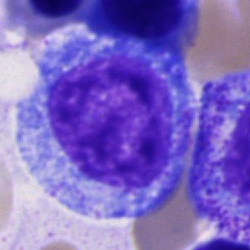Q: What is shown here?
A: Promyelocyte.